Pappenheim-stained · 40× objective, oil immersion · bone marrow aspirate smear:
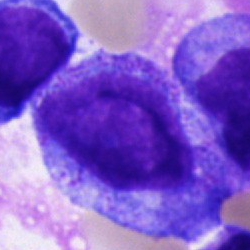 Morphological class — promyelocyte.